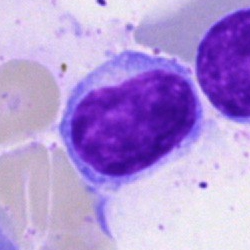
Single-cell crop from a bone marrow smear: lymphocyte.